Bone marrow aspirate smear. Cell of interest centered in the field — 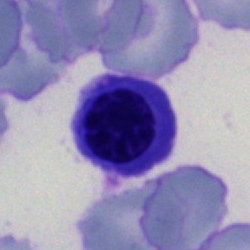 Q: What type of cell is this?
A: This is a nucleated red blood cell.